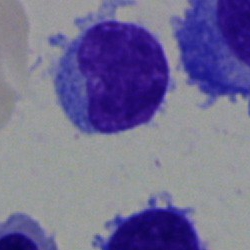
Morphology → lymphocyte.